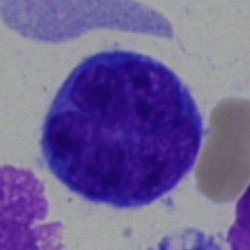 The cell shown is a blast.